Bone marrow aspirate smear; image size 250×250; single-cell crop
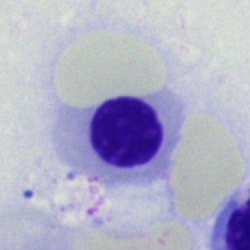 {"cell_type": "nucleated red blood cell", "lineage": "erythroid"}